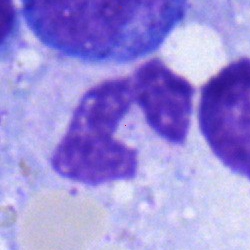

{"cell_type": "band neutrophil"}